Bone marrow smear · 250×250 px
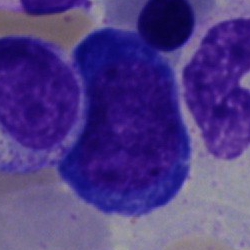
A nucleated red cell.